Bone marrow smear — 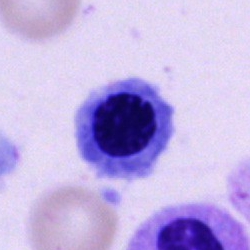
Impression — nucleated red blood cell.